Bone marrow aspirate smear.
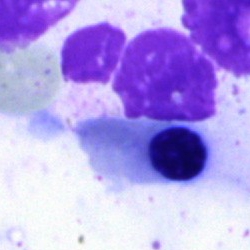Showing a nucleated red blood cell.